Bone marrow aspirate smear. May-Grünwald-Giemsa stain
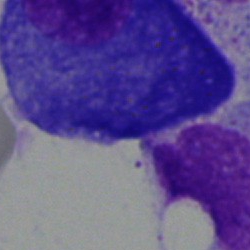Specimen: bone marrow smear.
Cell type: plasmacyte.
Lineage: lymphoid.